Bone marrow smear. May-Grünwald-Giemsa/Pappenheim stain. Image size 250×250: 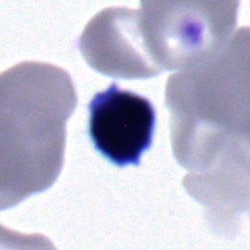 Cell type: lymphocyte.